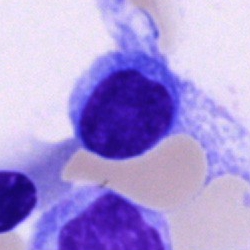
Impression → lymphocyte.